Bone marrow aspirate smear. Image size 250×250 — 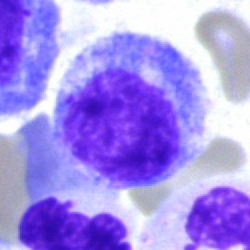 Cell: promyelocyte.